Bone marrow smear — 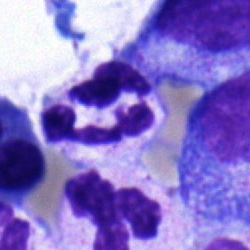The cell shown is a neutrophil (segmented).